Peripheral blood smear.
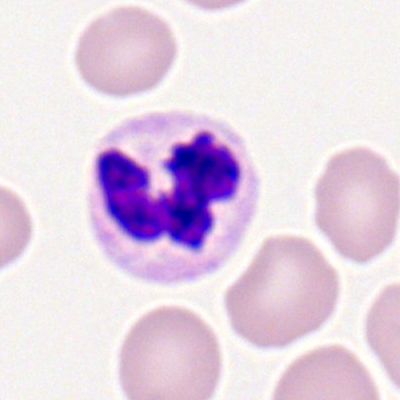
Cell = segmented neutrophil.